Bone marrow aspirate smear.
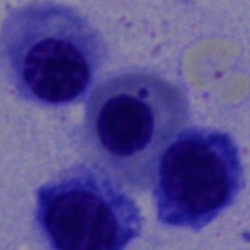Morphology consistent with an erythroblast.